MGG-stained. Bone marrow aspirate smear: 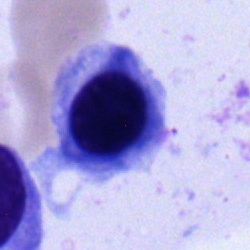 This is a normoblast.